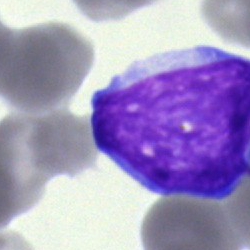

A blast on a bone marrow smear.